Bone marrow smear · Pappenheim-stained: 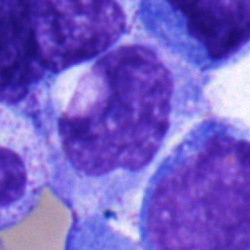 Classification = myelocyte.